Bone marrow smear. Field centered on one cell — 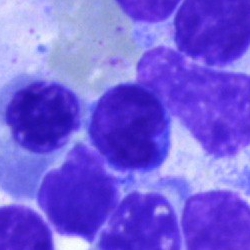Morphology — lymphocyte.